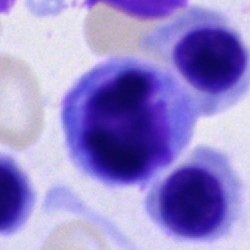 Impression — unidentifiable cell.